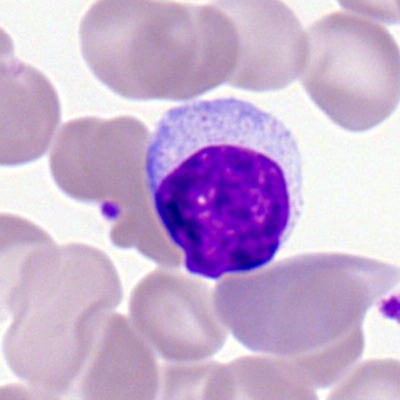Showing a lymphocyte.